40× objective, oil immersion · bone marrow smear — 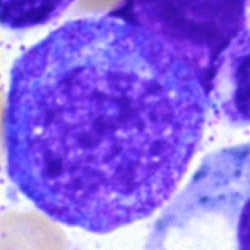
Classification — promyelocyte.